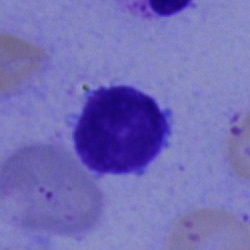
Single-cell crop from a bone marrow smear: lymphocyte.